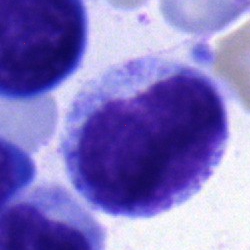 Specimen: bone marrow aspirate smear.
Cell type: myelocyte.
Lineage: myeloid.